40× objective, oil immersion; bone marrow smear — 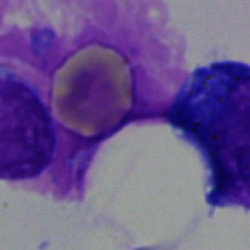
Cell: artifact.